250 by 250 pixels; bone marrow smear: 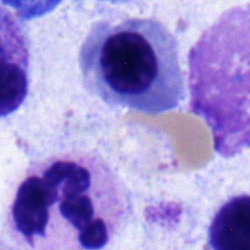Specimen: bone marrow smear.
Cell: eosinophil.
Lineage: myeloid.